Bone marrow smear · 250×250
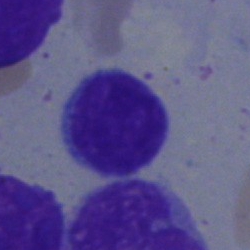This is a lymphocyte.